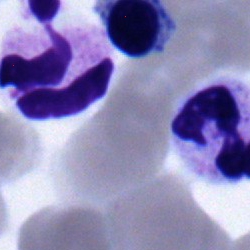
Cell type = nucleated red blood cell.